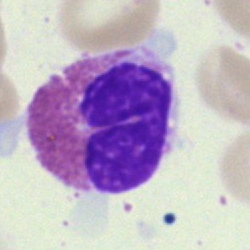

Q: What is the morphological classification of this cell?
A: An eosinophilic granulocyte.